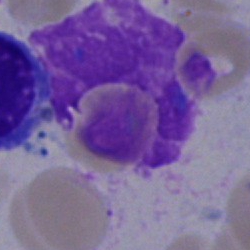

Bone marrow aspirate smear, cell at the center — artefact.